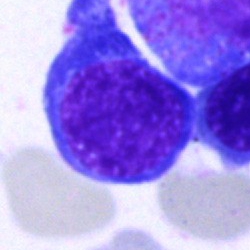

This is a nucleated red blood cell.